Cropped around one cell; 250×250; bone marrow smear:
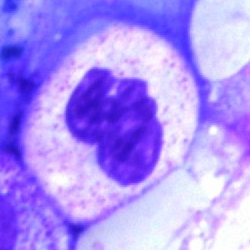
The cell shown is a segmented neutrophil.